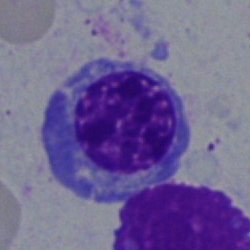 Q: Identify the cell.
A: It is a nucleated red blood cell.